May-Grünwald-Giemsa stain · brightfield microscopy, 40× oil immersion · bone marrow smear: 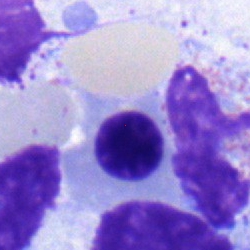
Q: Which cell type is shown here?
A: Erythroblast.